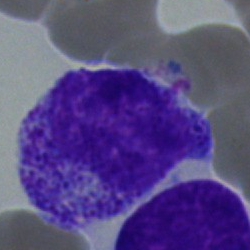 A myelocyte on a bone marrow smear.